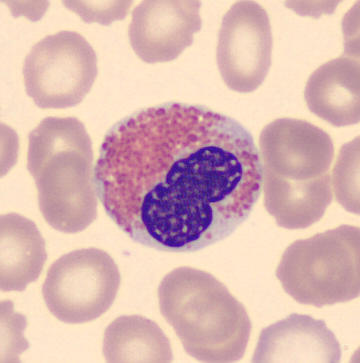 Morphology → eosinophil. Preparation: Peripheral blood film.